May-Grünwald-Giemsa/Pappenheim stain; bone marrow smear — 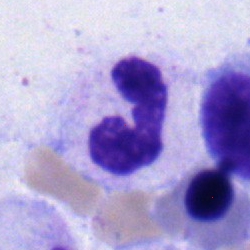
Polymorphonuclear neutrophil.